Bone marrow aspirate smear:
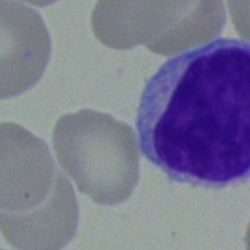Specimen: bone marrow aspirate smear.
Cell type: lymphocyte.
Lineage: lymphoid.